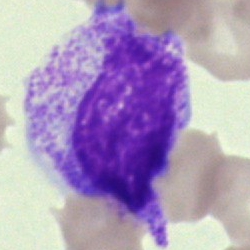

Specimen: bone marrow aspirate smear.
Cell type: myelocyte.
Lineage: myeloid.